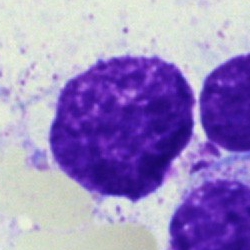 Q: What is shown here?
A: An artefact.